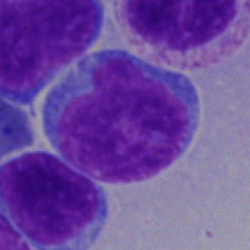
Specimen: bone marrow smear.
Classification: blast.